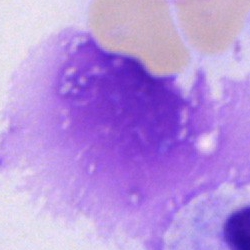

Bone marrow aspirate smear, cell at the center — artefact.